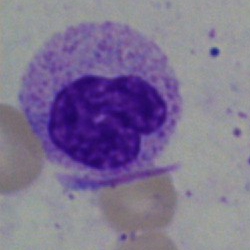
Q: What cell is this?
A: Neutrophil (segmented).